Bone marrow aspirate smear
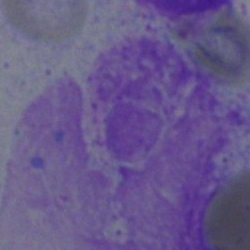An artefact.